Bone marrow aspirate smear — 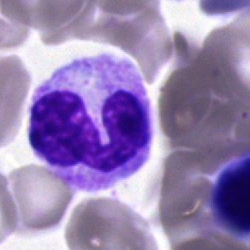
Cell: polymorphonuclear neutrophil.